Bone marrow smear. 40× oil immersion. Single-cell crop.
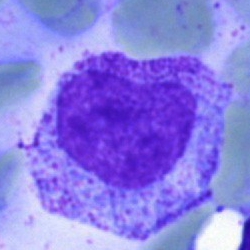

Q: What cell is this?
A: Myelocyte.